Bone marrow smear — 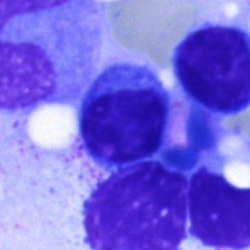
Morphology — lymphocyte.